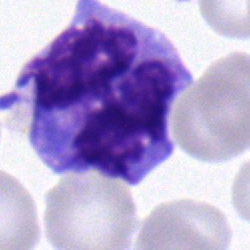 Morphological class: monocyte.